Cell of interest centered in the field; 40× objective, oil immersion; bone marrow aspirate smear
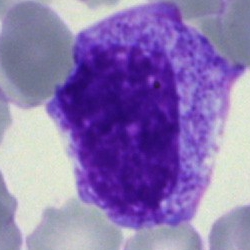The morphological class is promyelocyte.